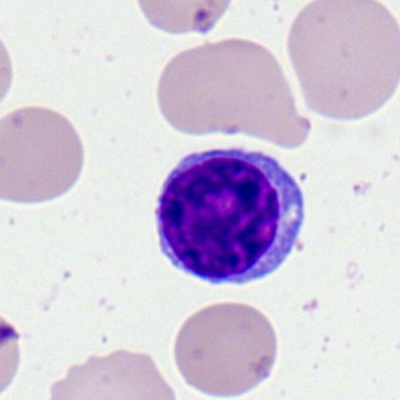 Morphology consistent with a typical lymphocyte.